Bone marrow aspirate smear.
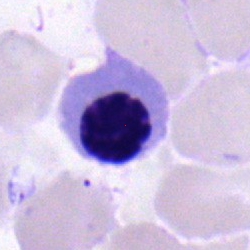
The cell shown is a normoblast.